Bone marrow smear — 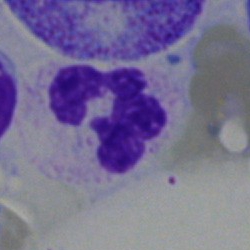Q: What cell is this?
A: A polymorphonuclear neutrophil.